Bone marrow smear:
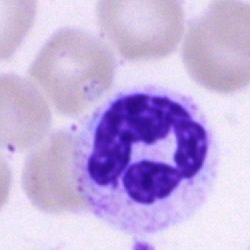

Classification = polymorphonuclear neutrophil.